Bone marrow aspirate smear: 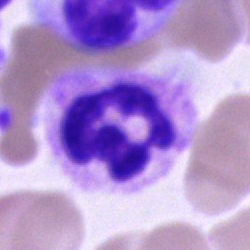
Q: Which cell type is shown here?
A: It is a segmented neutrophil.